Pappenheim-stained. Bone marrow smear — 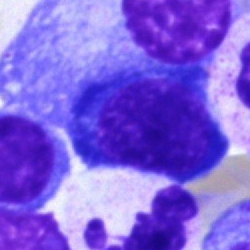
Q: What is the morphological classification of this cell?
A: It is an erythroblast.